May-Grünwald-Giemsa/Pappenheim stain. Bone marrow aspirate smear: 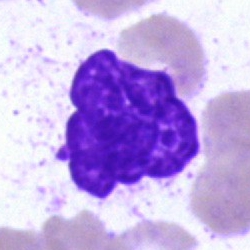
Q: What is shown here?
A: It is an artifact.